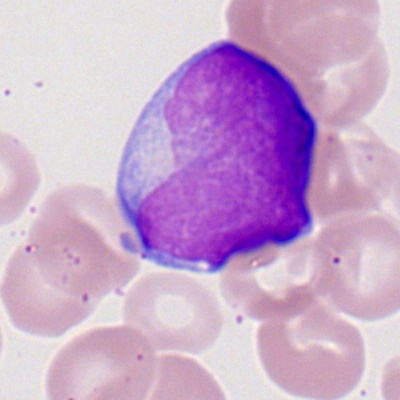
Morphological class = myeloblast.